Bone marrow smear
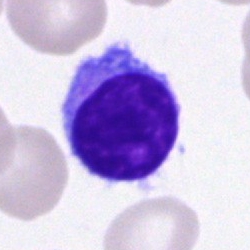Morphological class = lymphocyte.